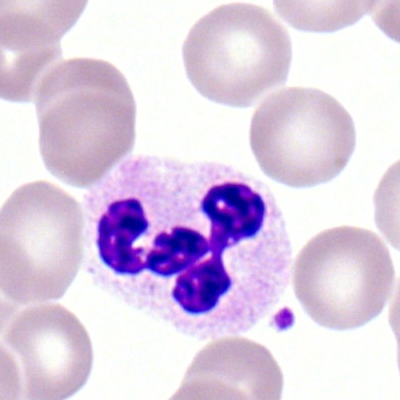

Morphology → polymorphonuclear neutrophil.